Image size 250×250. Bone marrow aspirate smear:
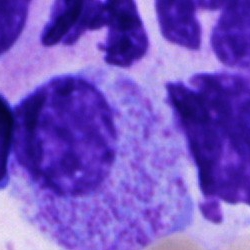

An unidentifiable cell.